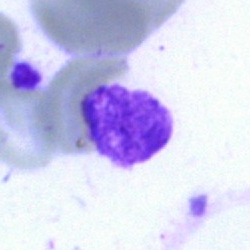 An artefact.